Bone marrow aspirate smear: 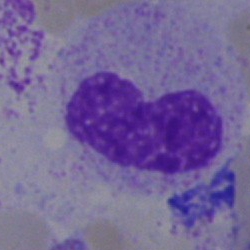
A band neutrophil.